Bone marrow aspirate smear.
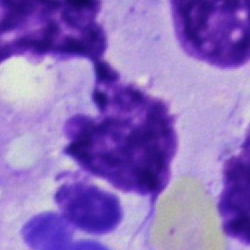

The cell shown is an artefact.